Bone marrow aspirate smear.
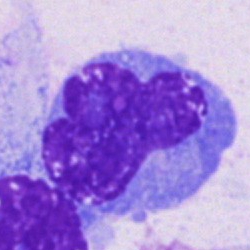This is a monocyte.